Field centered on one cell. Peripheral blood smear.
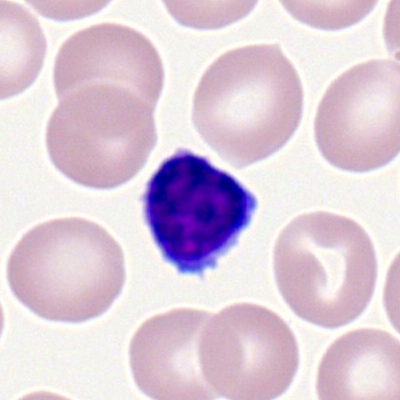 Cell type = typical lymphocyte.